Bone marrow aspirate smear; MGG-stained — 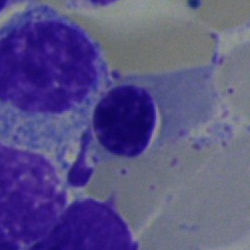
Cell — erythroblast.